Bone marrow smear — 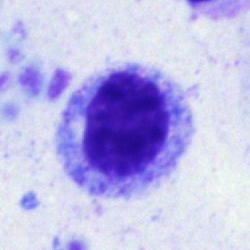Q: What cell is this?
A: A myelocyte.